Bone marrow smear: 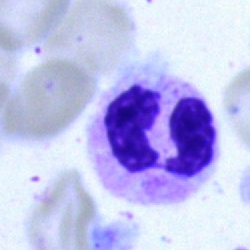 Cell type: neutrophil (segmented).